Bone marrow smear:
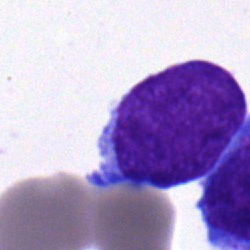 Specimen: bone marrow aspirate smear.
Morphological class: blast cell.